Bone marrow aspirate smear. 250×250. Single-cell crop
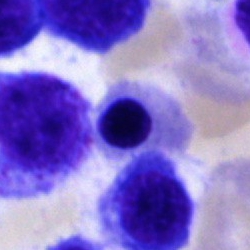 Morphology — normoblast.